Bone marrow smear:
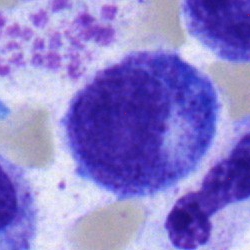 Cell type = progranulocyte.